Single-cell crop. Brightfield, 40× oil-immersion objective. Bone marrow aspirate smear: 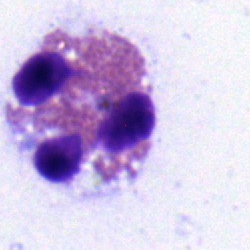

Q: Which cell type is shown here?
A: It is an eosinophilic granulocyte.